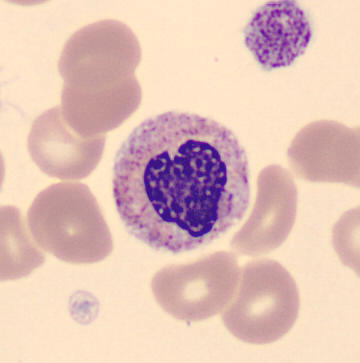Specimen: peripheral blood smear.
Morphological class: metamyelocyte.